Bone marrow aspirate smear — 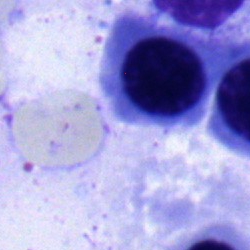Nucleated red cell.